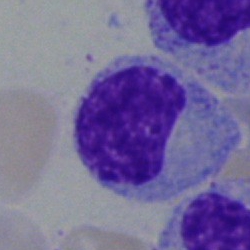

Q: What type of cell is this?
A: It is a myelocyte.